Bone marrow aspirate smear.
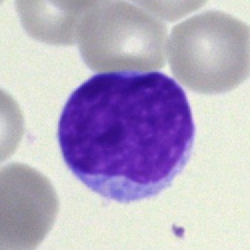
Impression — blast.